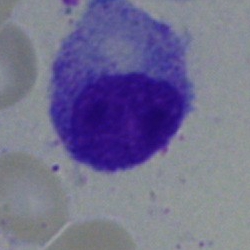
Cell type — myelocyte.